Bone marrow aspirate smear · brightfield, 40× oil-immersion objective
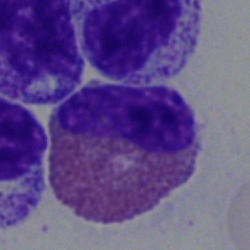Cell — eosinophilic granulocyte.